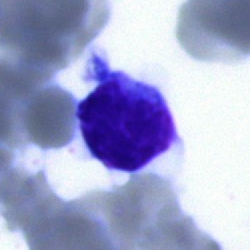 Q: What is the morphological classification of this cell?
A: It is a lymphocyte.